Pappenheim-stained; bone marrow aspirate smear; 250×250 px — 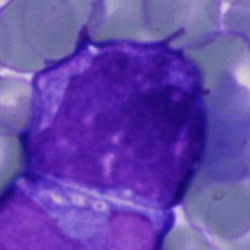 Q: What cell is this?
A: A blast.